250×250 · bone marrow smear · May-Grünwald-Giemsa/Pappenheim stain
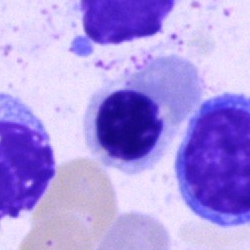 A nucleated red blood cell.